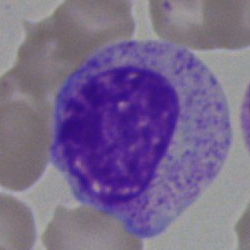Morphological class — myelocyte.